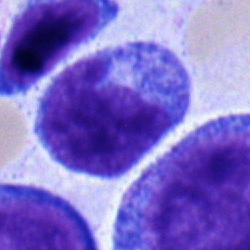

Morphological class: monocyte.